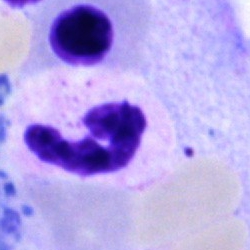Impression — neutrophil (segmented).